100× oil immersion, 14.14 px/µm. Peripheral blood smear. Romanowsky stain
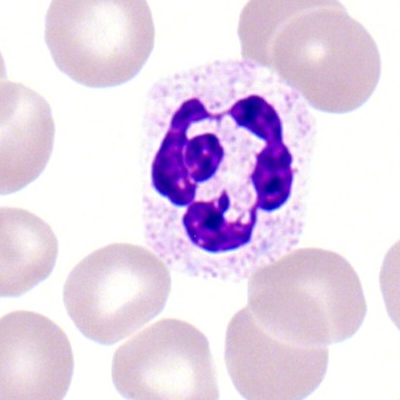 This is a segmented neutrophil.